Brightfield, 40× oil-immersion objective; bone marrow aspirate smear; image size 250×250:
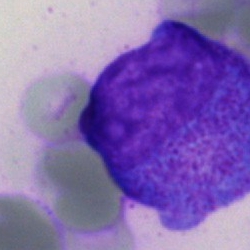 {"cell_type": "myelocyte", "lineage": "myeloid"}